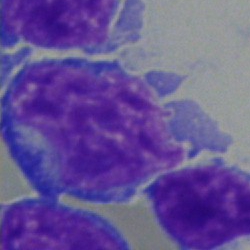
Bone marrow smear showing a lymphocyte.